Image size 250×250; bone marrow smear; 40× objective, oil immersion:
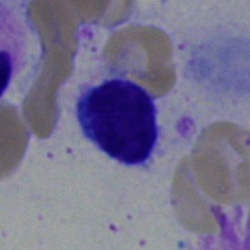
Specimen: bone marrow aspirate smear.
Classification: lymphocyte.
Lineage: lymphoid.